Peripheral blood smear · imaged on a CellaVision DM96 analyser · MGG-stained
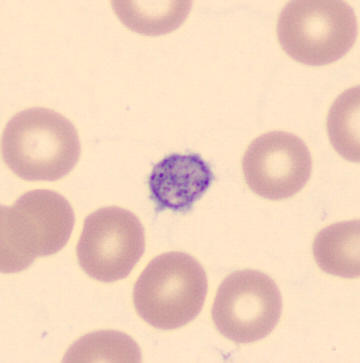

Q: What is this?
A: This is a platelet.